Image size 250×250 · bone marrow aspirate smear:
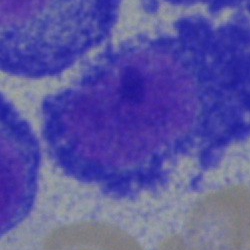

{"cell_type": "plasma cell", "lineage": "lymphoid"}